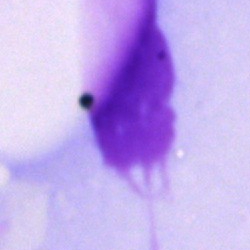
Cell at the center identified as an artifact.